250×250. Bone marrow smear.
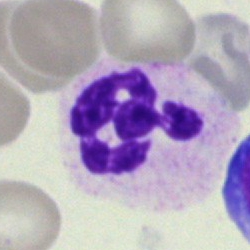Impression — neutrophil (segmented).